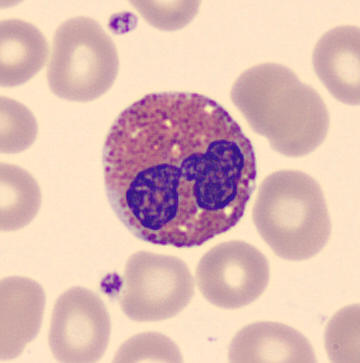The cell type is eosinophilic granulocyte.